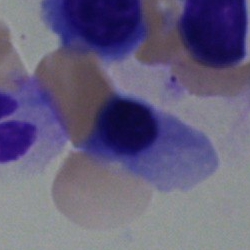 Specimen: bone marrow smear.
Classification: erythroblast.
Lineage: erythroid.